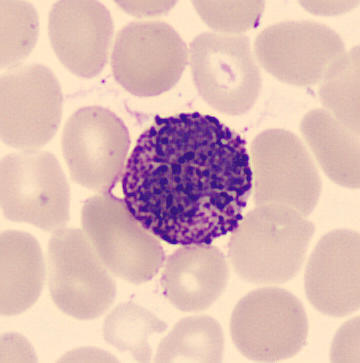 A basophilic granulocyte. Image: MGG-stained · peripheral blood film.